250×250 · May-Grünwald-Giemsa stain · bone marrow aspirate smear.
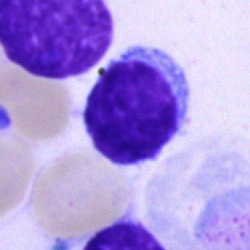The morphological class is lymphocyte.